250×250. Bone marrow aspirate smear:
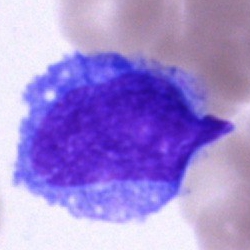 Morphology — blast.